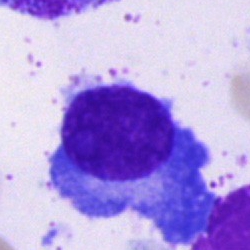
Bone marrow smear showing a plasma cell.